Bone marrow smear: 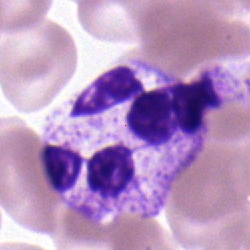

Specimen: bone marrow aspirate smear.
Morphological class: polymorphonuclear neutrophil.
Lineage: myeloid.